Bone marrow aspirate smear:
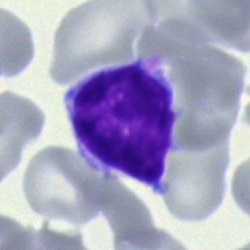
The classification is lymphocyte.